Bone marrow aspirate smear: 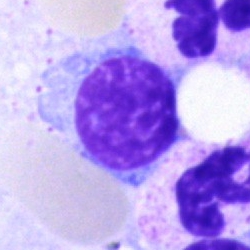Cell type — lymphocyte.